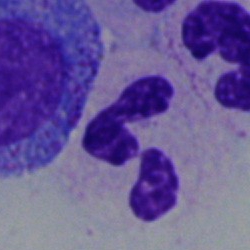

Morphological class — segmented neutrophil.